Field centered on one cell; bone marrow smear — 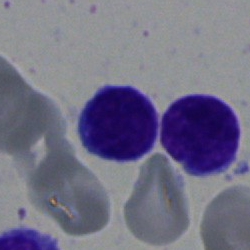The cell shown is a lymphocyte.